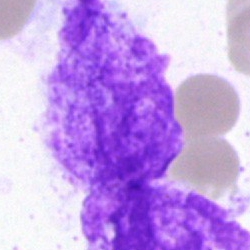The cell shown is an artifact.